Bone marrow smear: 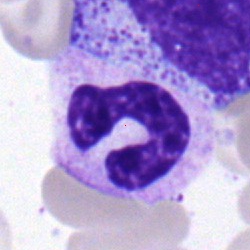

Band-form neutrophil.